40× oil immersion. MGG-stained. Bone marrow smear
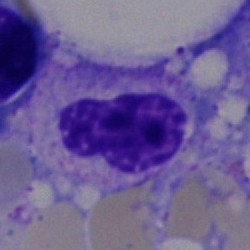

Cell — polymorphonuclear neutrophil.